Bone marrow aspirate smear:
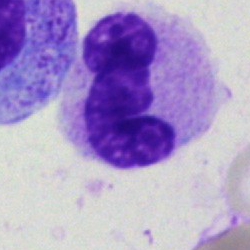
The morphological class is neutrophil (segmented).